Bone marrow smear: 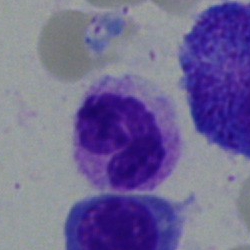Neutrophil (segmented).